Bone marrow aspirate smear:
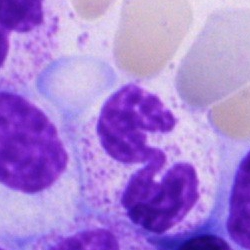
The cell type is segmented neutrophil.